Bone marrow smear: 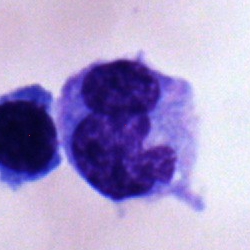
Showing a monocyte.